May-Grünwald-Giemsa/Pappenheim stain · bone marrow smear
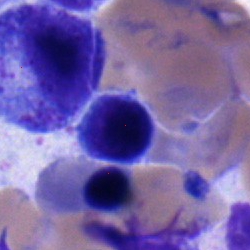Morphology → promyelocyte.